250×250 px. Bone marrow smear. May-Grünwald-Giemsa/Pappenheim stain: 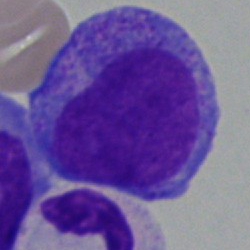Morphology consistent with a progranulocyte.